Pappenheim-stained. Bone marrow aspirate smear — 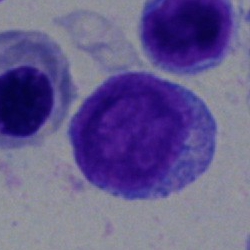Showing a blast.